Bone marrow aspirate smear:
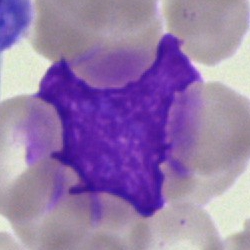 Cell at the center identified as an artifact.